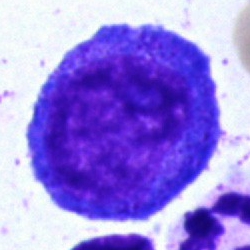
{"cell_type": "pronormoblast", "lineage": "erythroid"}